Field centered on one cell; bone marrow aspirate smear; May-Grünwald-Giemsa/Pappenheim stain — 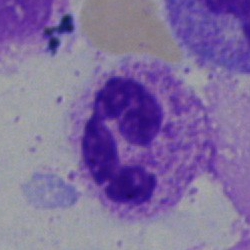Q: Identify the cell.
A: It is a segmented neutrophil.